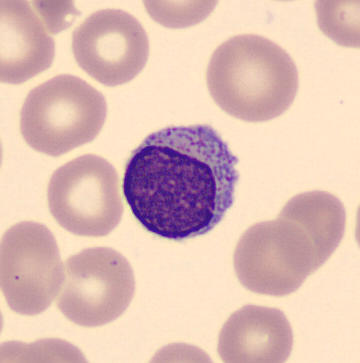 Preparation: Peripheral blood film.
Cell type — lymphocyte.